Bone marrow smear. Cropped around one cell. Brightfield microscopy, 40× oil immersion
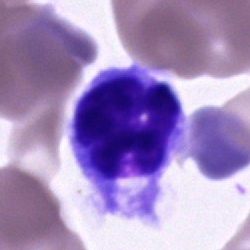 Impression — unidentifiable cell.